Bone marrow smear
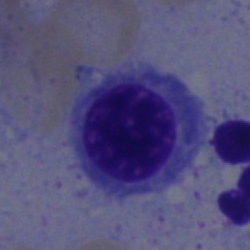

Cell = nucleated red cell.